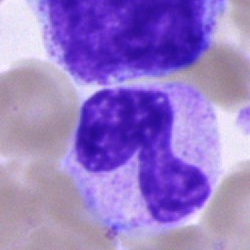 Q: What cell is this?
A: Band neutrophil.